Peripheral blood film
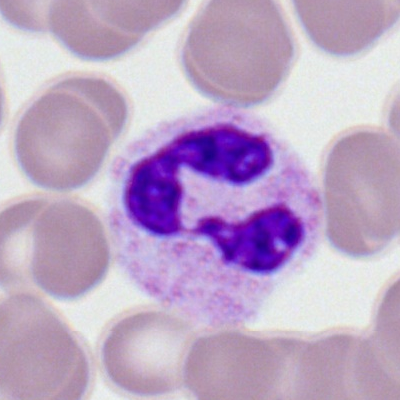
Specimen: peripheral blood film.
Morphological class: segmented neutrophil.